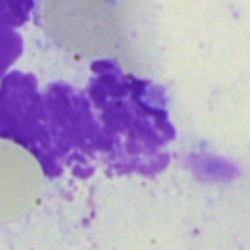
Showing an artefact.